Bone marrow smear; field centered on one cell.
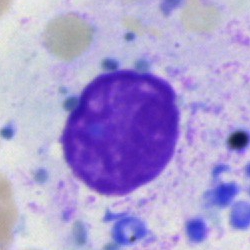
Q: What is shown here?
A: An artifact.